Field centered on one cell · bone marrow aspirate smear
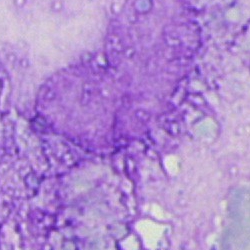Impression → neutrophil (segmented).